Bone marrow smear · cropped around one cell — 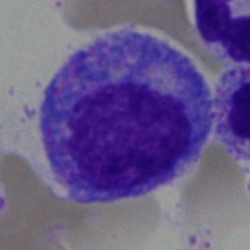

Progranulocyte.